40× oil immersion · MGG-stained · bone marrow smear:
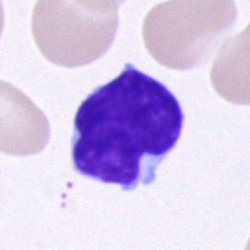Cell: lymphocyte.